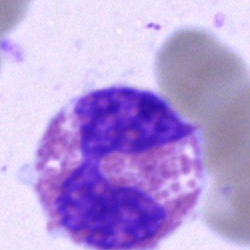
Cell: eosinophil.